Bone marrow smear; 250×250; single-cell crop — 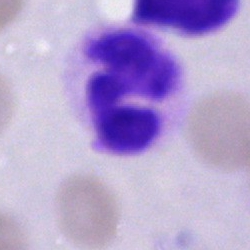

Q: What type of cell is this?
A: A polymorphonuclear neutrophil.